Field centered on one cell; bone marrow aspirate smear — 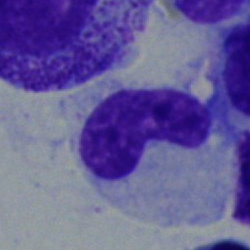
This is a band-form neutrophil.